Bone marrow aspirate smear. 250×250. Single-cell crop: 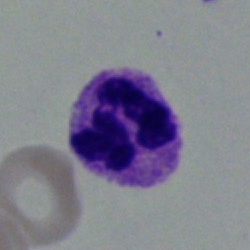

Neutrophil (segmented).